250×250. Bone marrow smear: 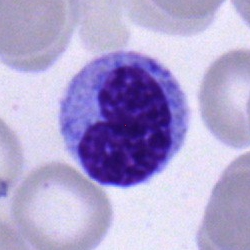
Cell: monocyte.